Field centered on one cell. Bone marrow smear. 40× oil immersion.
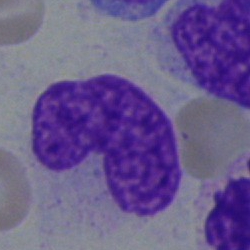
The cell shown is a monocyte.